Field centered on one cell · bone marrow smear:
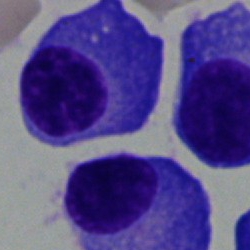The morphological class is plasmacyte.